Bone marrow aspirate smear — 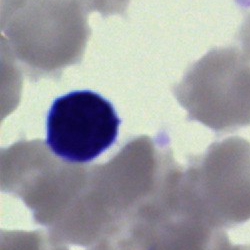
Morphology consistent with an unidentifiable cell.